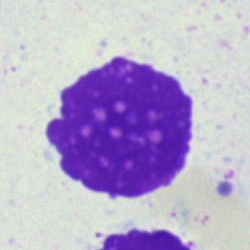
{"cell_type": "artefact"}